Bone marrow smear · brightfield, 40× oil-immersion objective · 250 by 250 pixels:
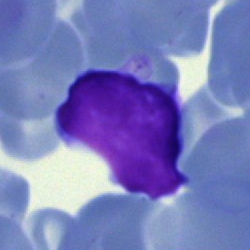Specimen: bone marrow smear.
Morphological class: lymphocyte.
Lineage: lymphoid.